Bone marrow smear. Brightfield, 40× oil-immersion objective
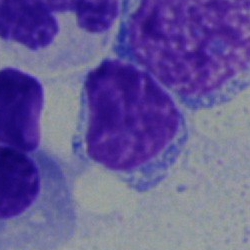 Q: What cell is this?
A: It is a lymphocyte.